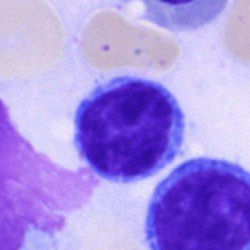 Cell type — lymphocyte.